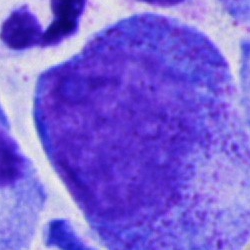
Q: Identify the cell.
A: This is a progranulocyte.